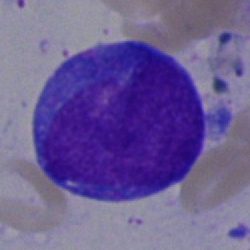 This is a blast.